Image size 250×250; bone marrow aspirate smear; 40× objective, oil immersion.
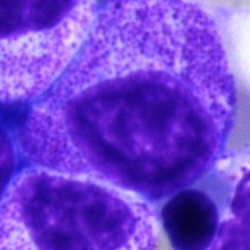

Q: What cell is this?
A: A myelocyte.